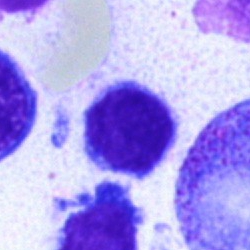Lymphocyte.